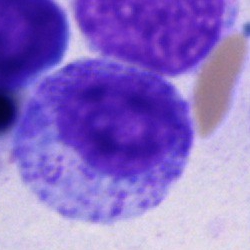

Impression → promyelocyte.